Bone marrow aspirate smear; May-Grünwald-Giemsa/Pappenheim stain.
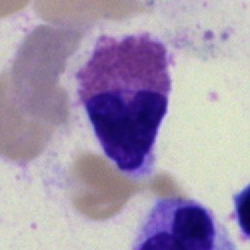 Classification: eosinophilic granulocyte.